Bone marrow smear · brightfield microscopy, 40× oil immersion · May-Grünwald-Giemsa stain: 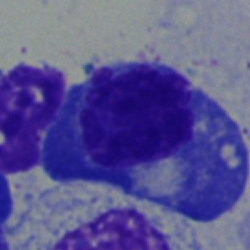 Q: What type of cell is this?
A: It is a plasmacyte.